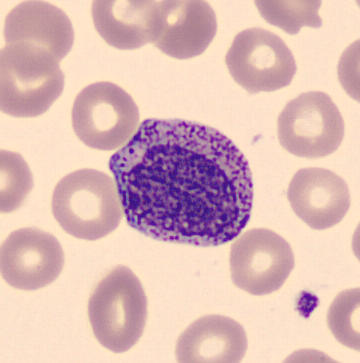
A myelocyte.
Peripheral blood smear.